Peripheral blood smear
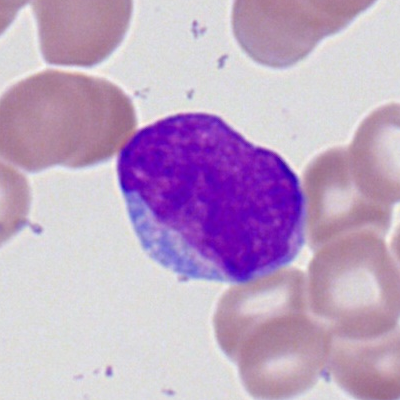 The classification is myeloid blast.